Bone marrow aspirate smear: 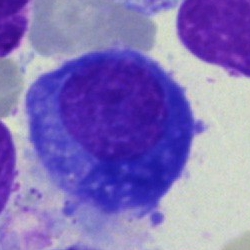This is a plasmacyte.